Bone marrow aspirate smear; image size 250×250
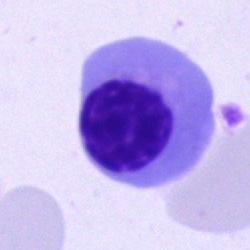 Morphology consistent with a normoblast.